Bone marrow smear; brightfield, 40× oil-immersion objective; Pappenheim-stained.
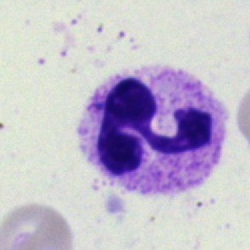 Morphological class: polymorphonuclear neutrophil.